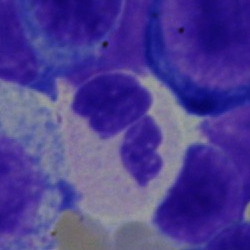
Cell type: neutrophil (segmented).